May-Grünwald-Giemsa/Pappenheim stain · bone marrow smear · 250 by 250 pixels — 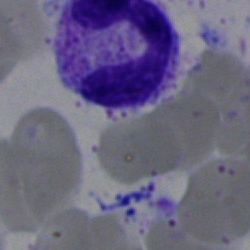
Q: What is the morphological classification of this cell?
A: It is a segmented neutrophil.